Bone marrow aspirate smear; May-Grünwald-Giemsa/Pappenheim stain: 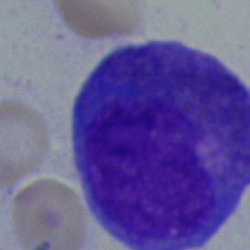

Showing a progranulocyte.